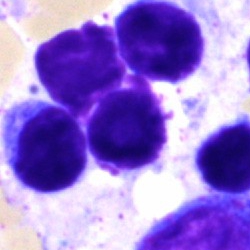Classification: lymphocyte.